250×250 · brightfield microscopy, 40× oil immersion · bone marrow aspirate smear.
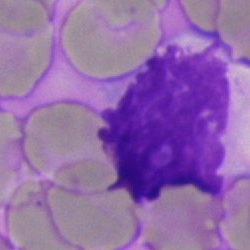Q: What is shown here?
A: This is an artifact.